May-Grünwald-Giemsa/Pappenheim stain; bone marrow smear
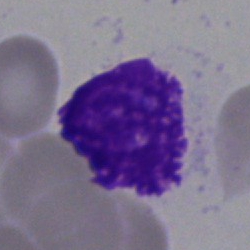 The cell type is artefact.